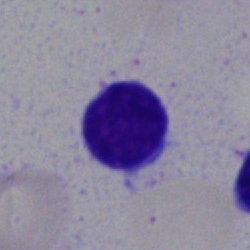 The cell is lymphocyte.